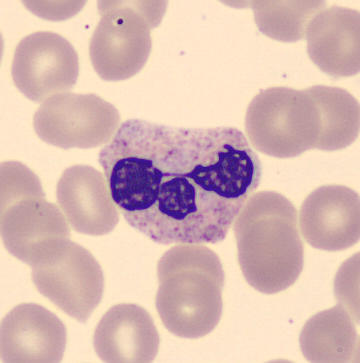
A polymorphonuclear neutrophil.